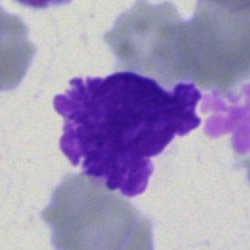
Q: What is shown here?
A: It is an artefact.